Bone marrow smear
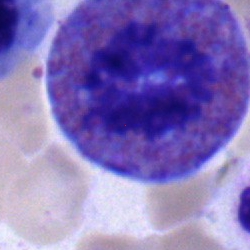

Impression — eosinophilic granulocyte.